Bone marrow aspirate smear.
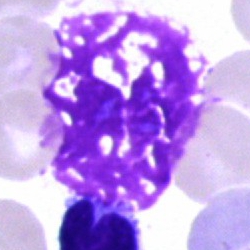 Q: What is shown here?
A: Artefact.